Bone marrow aspirate smear; brightfield, 40× oil-immersion objective — 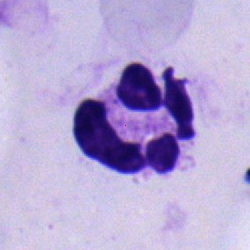

Morphology → neutrophil (segmented).